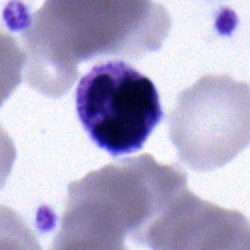

Cell type = polymorphonuclear neutrophil.